40× oil immersion. Bone marrow smear
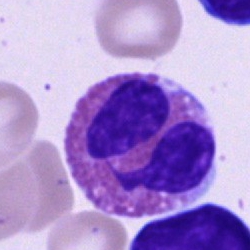

Specimen: bone marrow aspirate smear.
Cell type: eosinophilic granulocyte.
Lineage: myeloid.